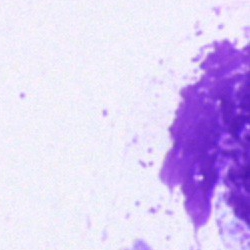
The cell type is artifact.